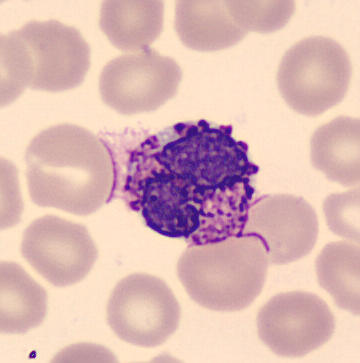

MGG-stained · peripheral blood smear.
Identified as a basophilic granulocyte.